Peripheral blood film:
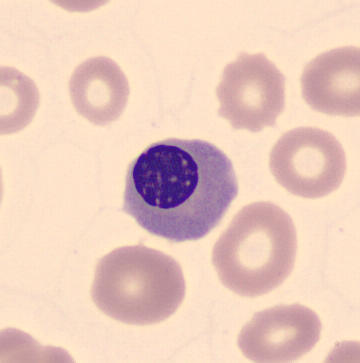

Q: Identify the cell.
A: It is a nucleated red cell.